Bone marrow smear. May-Grünwald-Giemsa/Pappenheim stain.
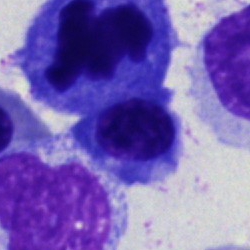Morphological class — normoblast.